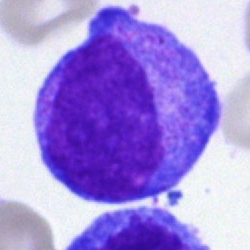
Impression — promyelocyte.